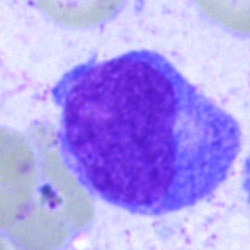Cell — promyelocyte.